Peripheral blood film. 400×400 px: 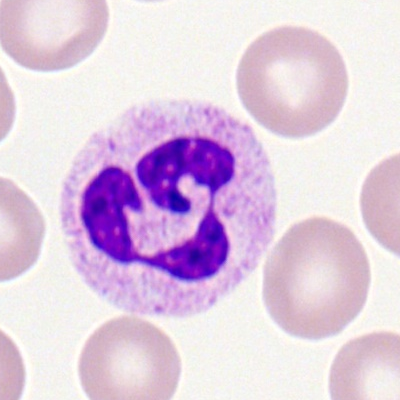

Q: What type of cell is this?
A: Segmented neutrophil.